Brightfield, 40× oil-immersion objective · bone marrow smear
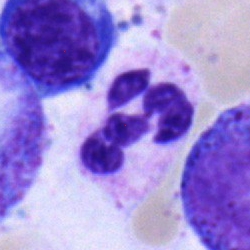Cell type — polymorphonuclear neutrophil.